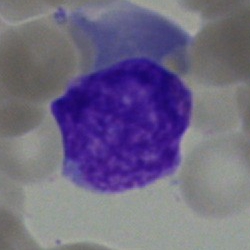 Specimen: bone marrow aspirate smear.
Cell: blast cell.